Bone marrow smear. Single-cell crop:
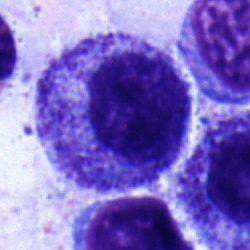

Q: What type of cell is this?
A: It is a monocyte.